Bone marrow smear · 250×250 px · Pappenheim-stained: 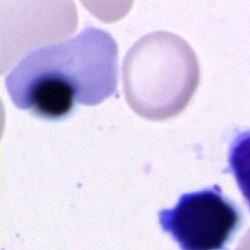 Specimen: bone marrow smear.
Morphological class: nucleated red cell.
Lineage: erythroid.